Bone marrow aspirate smear · brightfield, 40× oil-immersion objective
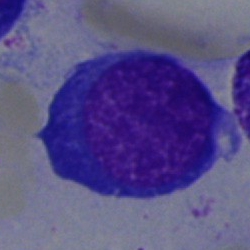

Morphology → nucleated red blood cell.